Bone marrow aspirate smear:
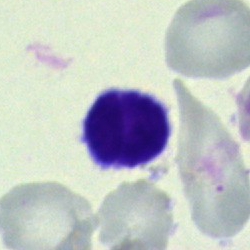

Classification: lymphocyte.